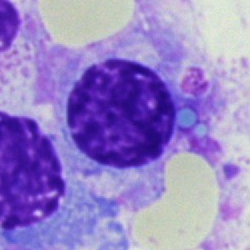Single-cell crop from a bone marrow smear: plasmacyte.